Bone marrow aspirate smear.
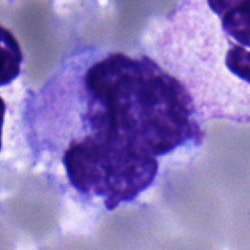
{"cell_type": "monocyte", "lineage": "myeloid"}